40× objective, oil immersion; bone marrow aspirate smear; image size 250×250
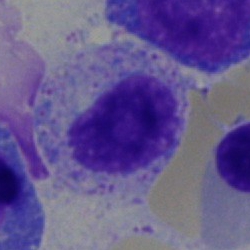Morphology consistent with a myelocyte.